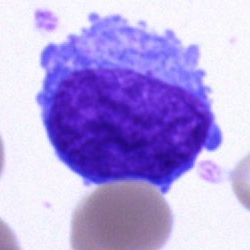 Q: What type of cell is this?
A: It is a blast.